Bone marrow aspirate smear.
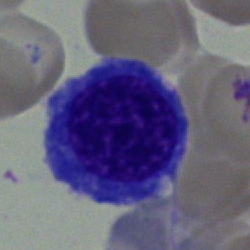Specimen: bone marrow aspirate smear.
Cell: nucleated red cell.
Lineage: erythroid.